Bone marrow aspirate smear:
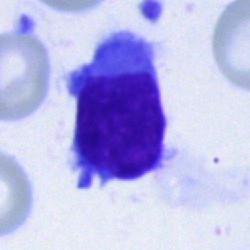Q: What is shown here?
A: A lymphocyte.